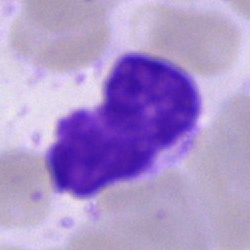

Artefact.